250 by 250 pixels. Bone marrow aspirate smear. May-Grünwald-Giemsa/Pappenheim stain
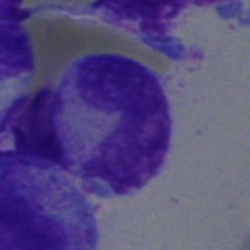
Specimen: bone marrow smear.
Cell: stab cell.
Lineage: myeloid.